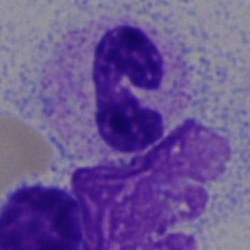 Morphology — segmented neutrophil.